Bone marrow smear: 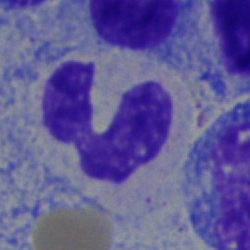
The cell shown is a neutrophil (segmented).